Bone marrow smear
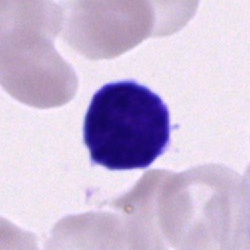
Cell type = artifact.